Bone marrow aspirate smear. MGG-stained. 250 by 250 pixels
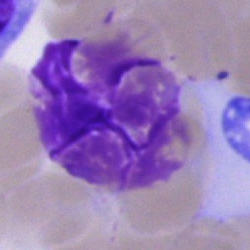Specimen: bone marrow aspirate smear.
Classification: artifact.